Peripheral blood film:
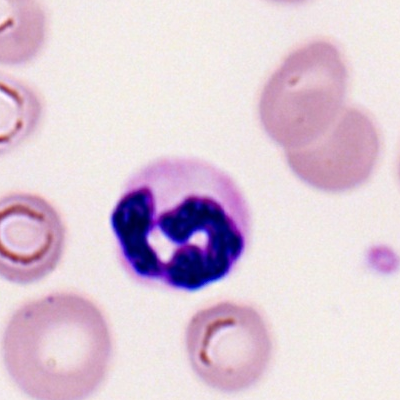Morphology → segmented neutrophil.